MGG-stained; bone marrow smear.
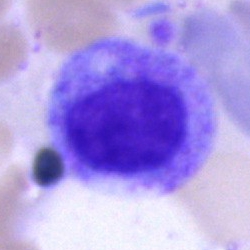
Morphology — myelocyte.